Bone marrow smear · cropped around one cell
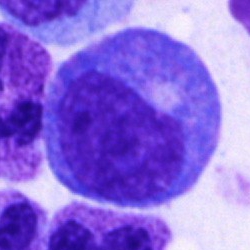 This is a progranulocyte.